Bone marrow aspirate smear. Cell of interest centered in the field. May-Grünwald-Giemsa/Pappenheim stain:
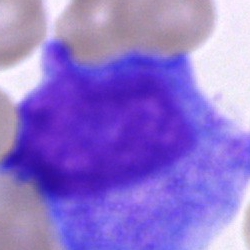 Specimen: bone marrow aspirate smear.
Classification: progranulocyte.